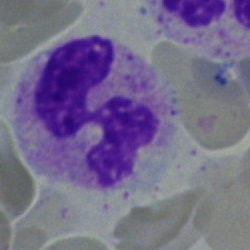Impression → segmented neutrophil.